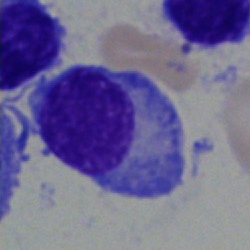 {"cell_type": "plasmacyte"}